Peripheral blood film. 100× objective, oil immersion.
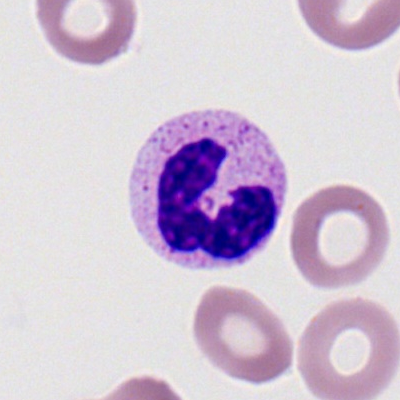
Specimen: peripheral blood smear.
Cell type: segmented neutrophil.
Lineage: myeloid.